Bone marrow aspirate smear
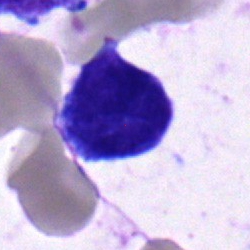

Specimen: bone marrow smear.
Cell: blast cell.